Bone marrow aspirate smear; 250 by 250 pixels
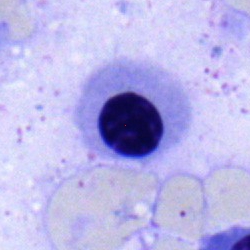
Impression — normoblast.